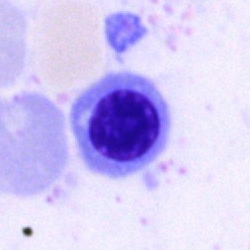 Nucleated red cell.